Bone marrow aspirate smear.
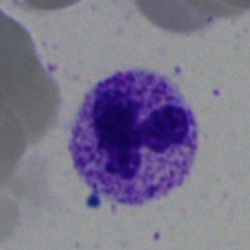 Specimen: bone marrow smear.
Cell type: segmented neutrophil.